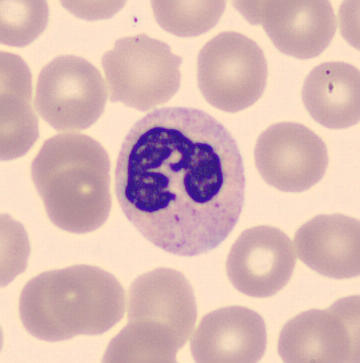 The morphological class is neutrophil (segmented). MGG-stained. Peripheral blood smear.